Bone marrow smear; field centered on one cell.
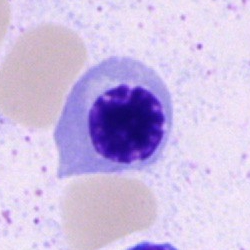A nucleated red blood cell.